Bone marrow aspirate smear · image size 250×250.
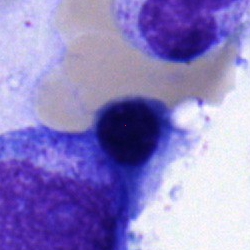
Q: What is shown here?
A: An erythroblast.